Peripheral blood smear.
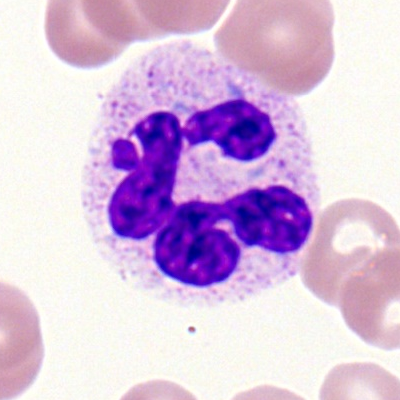 Q: What cell is this?
A: A neutrophil (segmented).